Bone marrow smear.
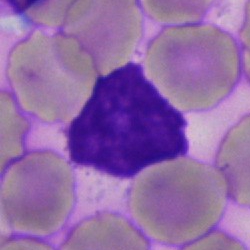

Cell at the center identified as an artifact.